Brightfield microscopy, 40× oil immersion · bone marrow aspirate smear
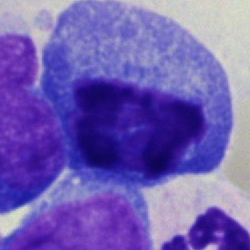 Q: What type of cell is this?
A: It is a progranulocyte.